Brightfield, 40× oil-immersion objective. Bone marrow smear. 250×250.
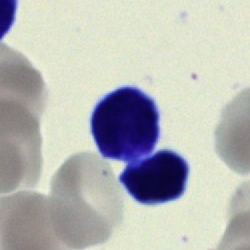Cell type — lymphocyte.